Bone marrow aspirate smear:
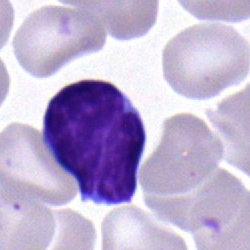 Cell: lymphocyte.